Single-cell crop · MGG-stained · bone marrow aspirate smear — 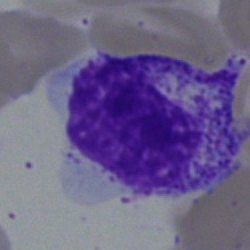

Morphology consistent with a myelocyte.